250×250. Bone marrow smear.
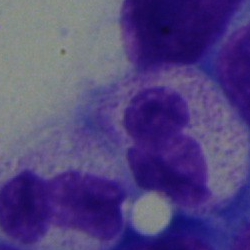{"cell_type": "polymorphonuclear neutrophil", "lineage": "myeloid"}